40× oil immersion. Bone marrow smear. Single-cell crop:
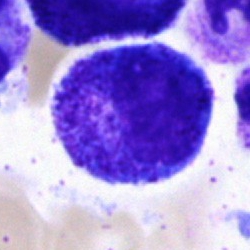
Progranulocyte.